Bone marrow aspirate smear — 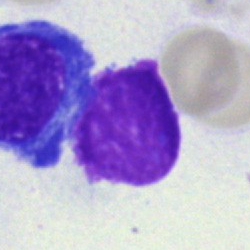
Q: Which cell type is shown here?
A: It is a pronormoblast.